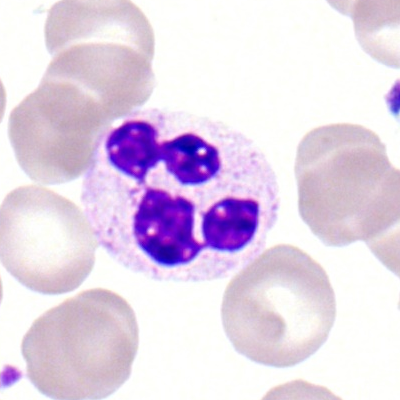

Showing a polymorphonuclear neutrophil.